Bone marrow aspirate smear:
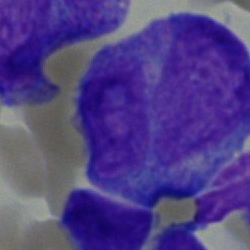
The cell is blast.